Brightfield microscopy, 40× oil immersion · bone marrow smear · 250×250 px.
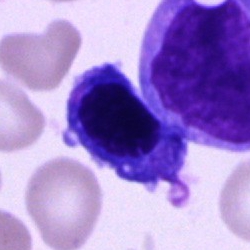
{"cell_type": "normoblast", "lineage": "erythroid"}